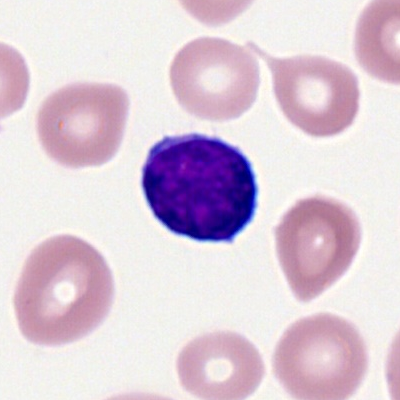

Classification = lymphocyte.